Brightfield, 40× oil-immersion objective · single-cell crop · bone marrow aspirate smear: 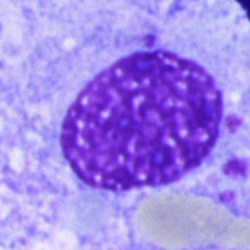Classification = artifact.